Bone marrow smear — 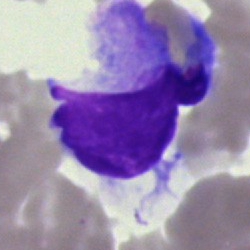Morphological class: artefact.